250×250. Bone marrow smear: 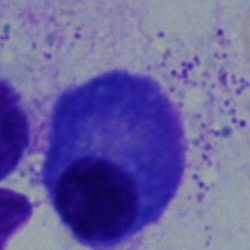

The morphological class is plasmacyte.